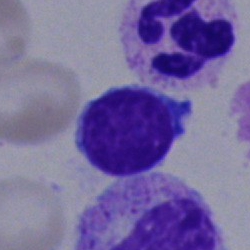

Classification — lymphocyte.